Bone marrow smear:
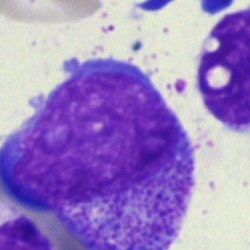

The cell shown is a progranulocyte.